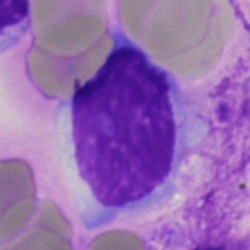 Q: What is shown here?
A: This is a lymphocyte.